Single-cell crop · bone marrow smear — 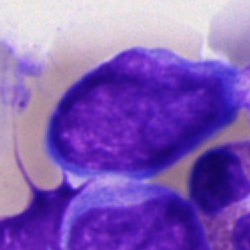Impression — blast cell.